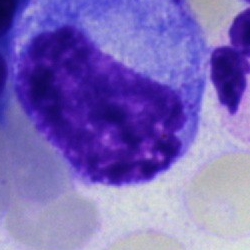Single-cell crop from a bone marrow smear: promyelocyte.